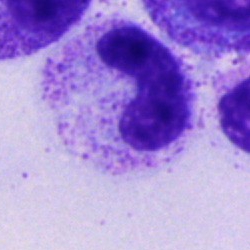
The cell type is neutrophil (band).